Bone marrow smear
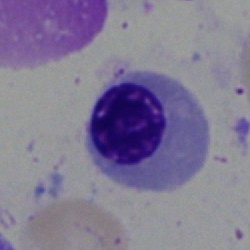 Cell type — erythroblast.